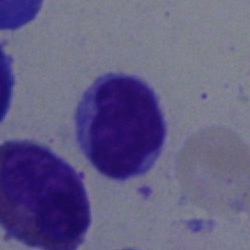

Classification — lymphocyte.